Single-cell crop; peripheral blood film; 400×400 — 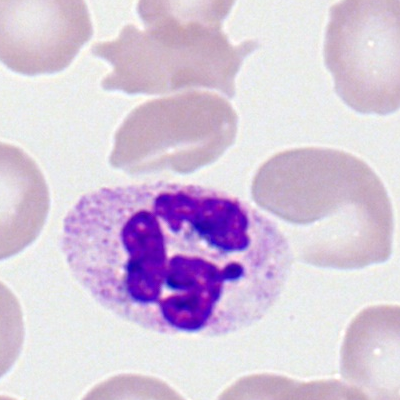

Classification = polymorphonuclear neutrophil.